Bone marrow smear: 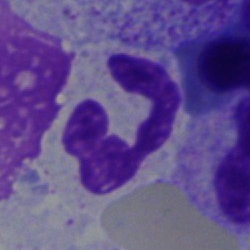
Specimen: bone marrow smear.
Morphological class: segmented neutrophil.
Lineage: myeloid.